250×250 px. Brightfield, 40× oil-immersion objective. Bone marrow aspirate smear.
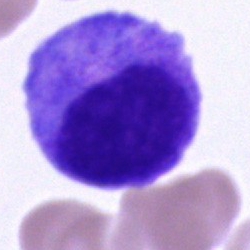 Q: What type of cell is this?
A: It is a progranulocyte.